Bone marrow aspirate smear · image size 250×250 · brightfield microscopy, 40× oil immersion:
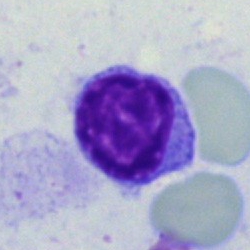
A lymphocyte.